Bone marrow smear; field centered on one cell; May-Grünwald-Giemsa/Pappenheim stain: 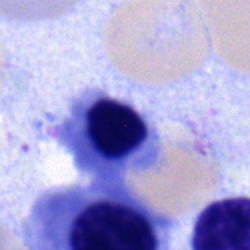
Specimen: bone marrow smear.
Cell: nucleated red cell.